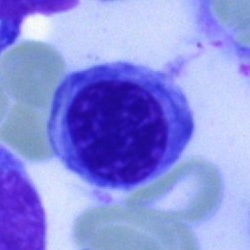 Morphology consistent with a nucleated red blood cell.